Bone marrow smear: 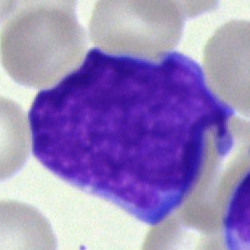 The cell shown is a blast.